Bone marrow smear: 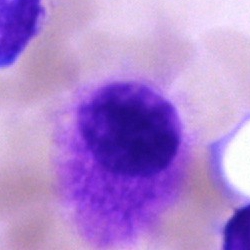Impression — artifact.